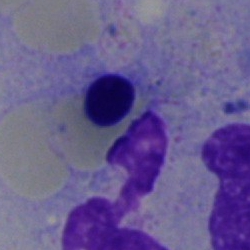Bone marrow aspirate smear, cell at the center — nucleated red blood cell.